Bone marrow smear.
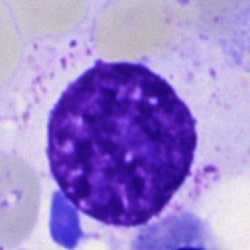Impression — artefact.